Bone marrow aspirate smear.
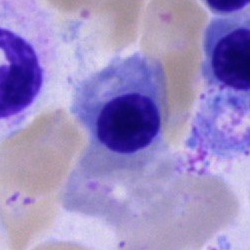 The cell shown is an erythroblast.